Romanowsky-stained. Peripheral blood smear — 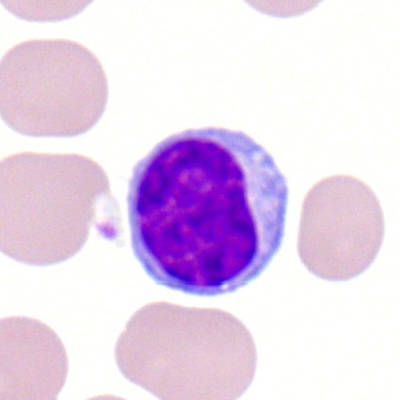Classification = lymphocyte.